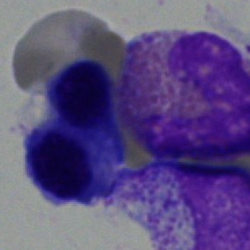
Specimen: bone marrow smear.
Morphological class: eosinophil.
Lineage: myeloid.